Bone marrow smear. Cropped around one cell — 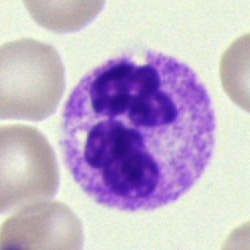

Specimen: bone marrow aspirate smear.
Cell: polymorphonuclear neutrophil.